Cell of interest centered in the field · bone marrow smear
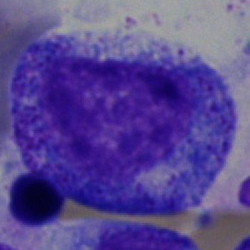

Impression — progranulocyte.